Peripheral blood film:
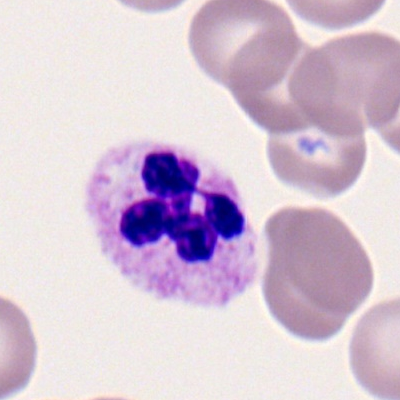
The cell shown is a neutrophil (segmented).